Bone marrow aspirate smear: 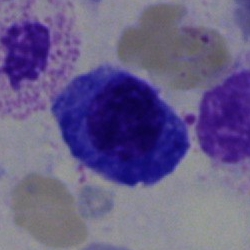

Specimen: bone marrow smear.
Classification: plasmacyte.